Bone marrow aspirate smear; MGG-stained — 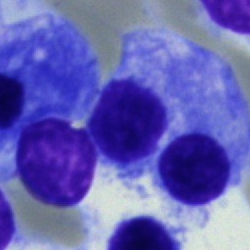 Morphology → plasmacyte.